250 by 250 pixels. Bone marrow smear
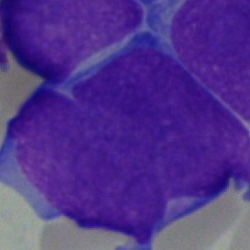Cell at the center identified as a blast.